Bone marrow aspirate smear · brightfield, 40× oil-immersion objective:
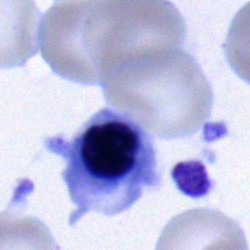 Showing a normoblast.